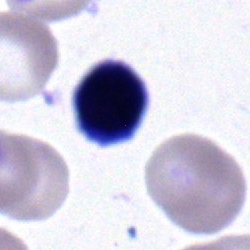
Classification = lymphocyte.